Bone marrow smear · 250×250 · 40× oil immersion — 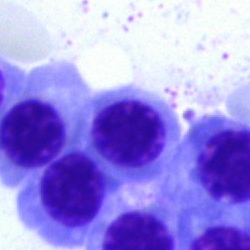Nucleated red blood cell.